Bone marrow aspirate smear:
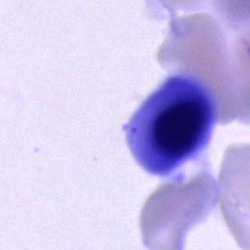 Cell type: normoblast.